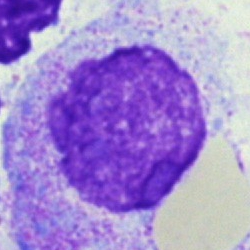Morphology → artifact.